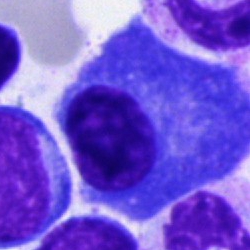A plasma cell.